MGG-stained. Bone marrow aspirate smear — 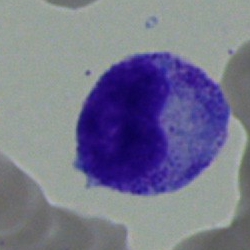Q: Which cell type is shown here?
A: This is a metamyelocyte.